250×250. Bone marrow smear. Field centered on one cell.
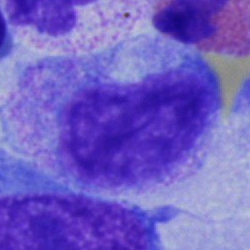 Specimen: bone marrow aspirate smear.
Cell: promyelocyte.